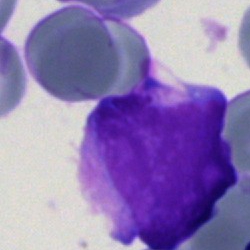 {"cell_type": "blast cell"}